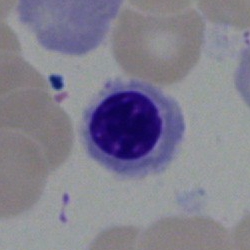
Bone marrow aspirate smear, cell at the center — nucleated red blood cell.